MGG-stained. Bone marrow smear.
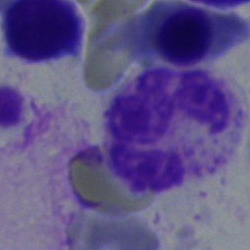 This is a neutrophil (segmented).